Single-cell crop. 40× objective, oil immersion. Bone marrow aspirate smear
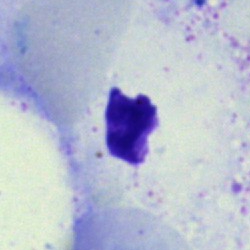
Morphology — artifact.